Peripheral blood smear — 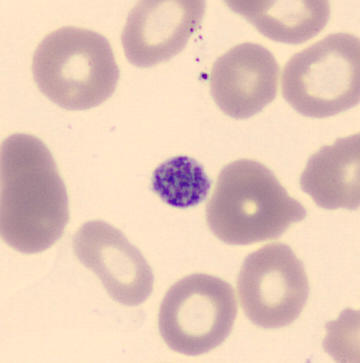
Cell type = platelet (thrombocyte).